Brightfield, 40× oil-immersion objective. Bone marrow aspirate smear
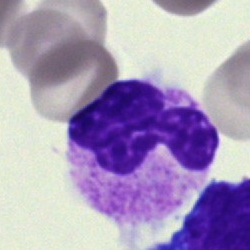

Morphological class — neutrophil (segmented).